Cell of interest centered in the field; peripheral blood film.
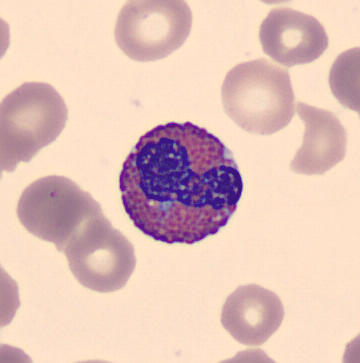Cell type = eosinophil.